Bone marrow aspirate smear.
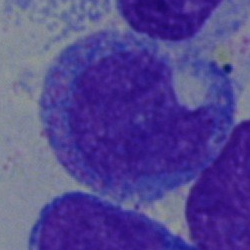Cell at the center identified as a promyelocyte.